Bone marrow smear
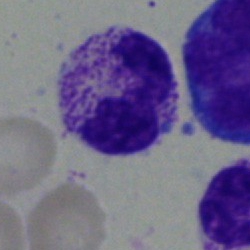

Cell type: polymorphonuclear neutrophil.